Bone marrow smear · 250×250 px · 40× objective, oil immersion:
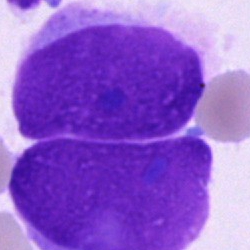 The cell shown is an artifact.